May-Grünwald-Giemsa/Pappenheim stain; cell of interest centered in the field; bone marrow aspirate smear:
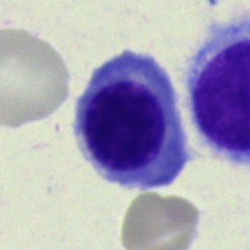

Q: Which cell type is shown here?
A: It is an erythroblast.